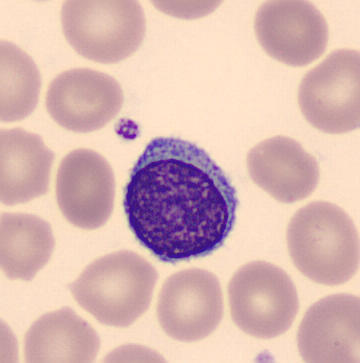

Impression — lymphocyte.